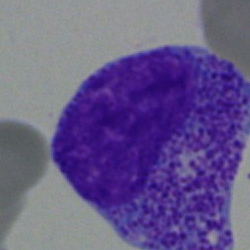
Cell: myelocyte.